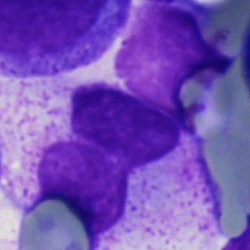 Morphology — artefact.